Bone marrow aspirate smear: 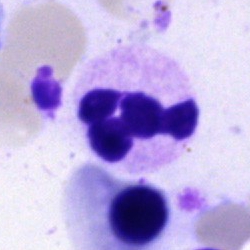 The cell type is polymorphonuclear neutrophil.